Bone marrow smear
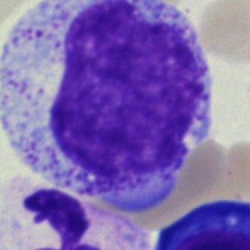
Specimen: bone marrow smear.
Morphological class: promyelocyte.
Lineage: myeloid.